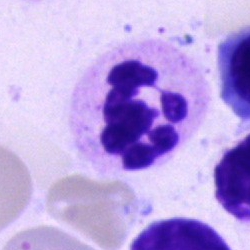Polymorphonuclear neutrophil.